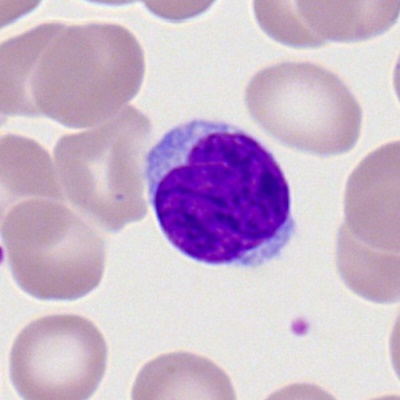 A typical lymphocyte.